Bone marrow aspirate smear — 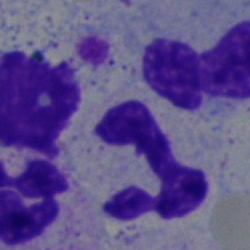 Q: Which cell type is shown here?
A: This is a neutrophil (segmented).